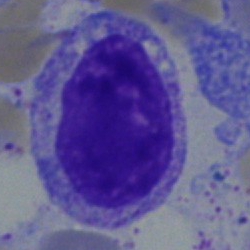

Q: What cell is this?
A: It is a myelocyte.